Bone marrow smear
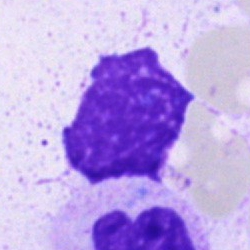

Cell at the center identified as an artifact.